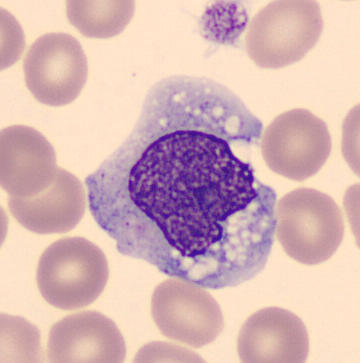Monocyte.

Peripheral blood smear · May-Grünwald-Giemsa-stained.